Cropped around one cell; bone marrow aspirate smear
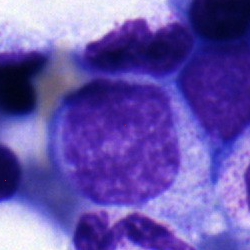

Morphological class: myelocyte.